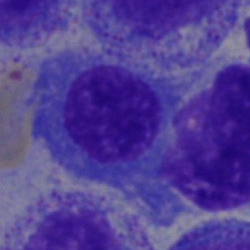 Cell type — plasmacyte.